250×250 · bone marrow aspirate smear:
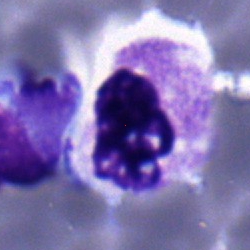
Q: What type of cell is this?
A: This is a neutrophil (segmented).